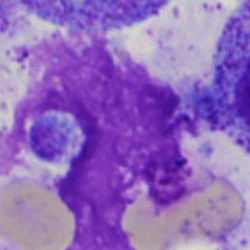

The cell shown is an artefact.